Bone marrow smear.
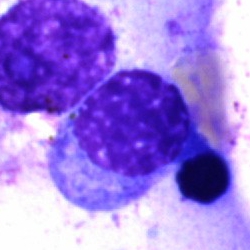 This is a nucleated red cell.